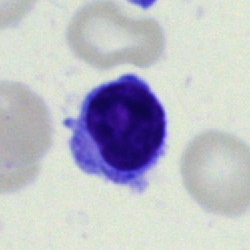Morphological class = lymphocyte.